Single-cell crop · image size 250×250 · bone marrow aspirate smear
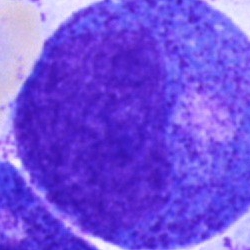

Classification — promyelocyte.